Bone marrow aspirate smear — 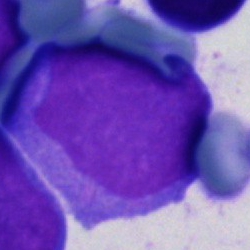

The cell type is blast.